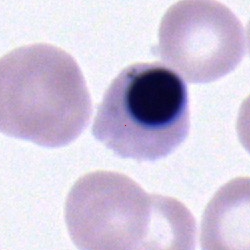Single-cell crop from a bone marrow smear: normoblast.